Bone marrow smear — 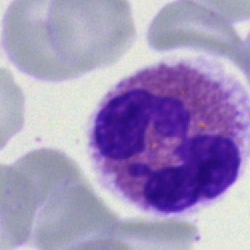Specimen: bone marrow smear.
Classification: eosinophilic granulocyte.